MGG-stained; bone marrow smear; 250×250:
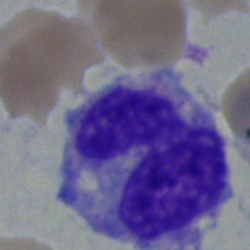Q: What is the morphological classification of this cell?
A: This is a monocyte.